Bone marrow aspirate smear; May-Grünwald-Giemsa/Pappenheim stain
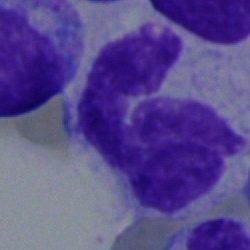
Showing an artefact.